Bone marrow smear.
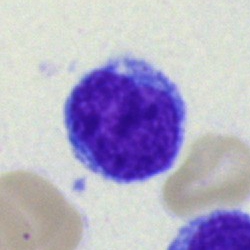
Specimen: bone marrow smear.
Classification: blast cell.